Bone marrow smear — 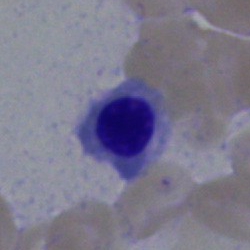 Morphological class — nucleated red cell.